Bone marrow smear — 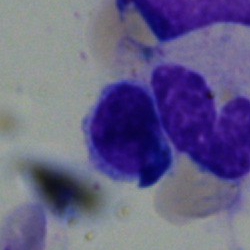
Showing a lymphocyte.